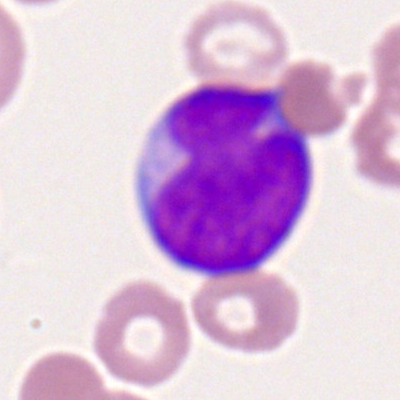
Cell type: myeloid blast.